Bone marrow aspirate smear:
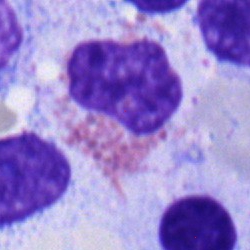

Cell = eosinophilic granulocyte.